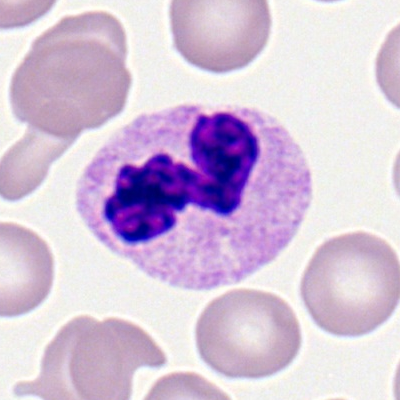 Showing a neutrophil (segmented).